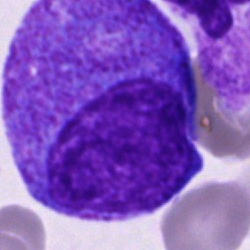{"cell_type": "promyelocyte"}